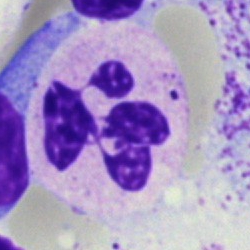
Showing a polymorphonuclear neutrophil.